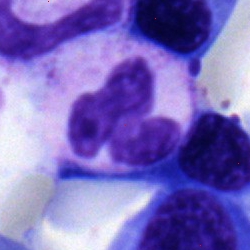Classification: neutrophil (segmented).